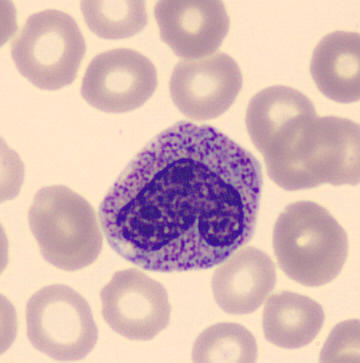 Peripheral blood film · May-Grünwald-Giemsa-stained · automated cell imaging (CellaVision DM96).
Showing a metamyelocyte.